Bone marrow smear:
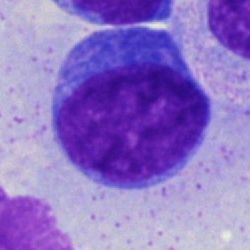
Blast cell.